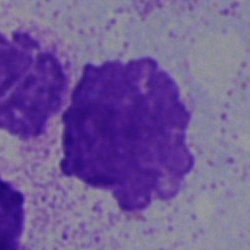

Classification = artifact.